Bone marrow aspirate smear; field centered on one cell — 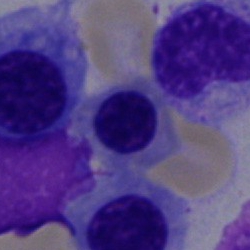Classification = erythroblast.